Bone marrow aspirate smear — 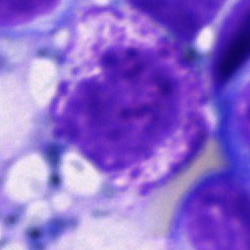

Classification = basophil.